Bone marrow aspirate smear:
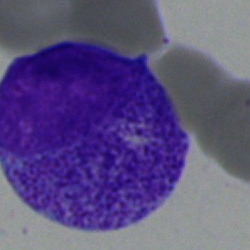
Morphology consistent with a myelocyte.